Bone marrow aspirate smear. 250×250. May-Grünwald-Giemsa/Pappenheim stain — 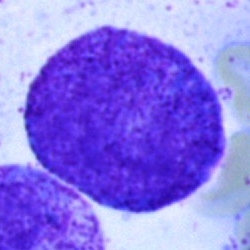This is a promyelocyte.